Bone marrow aspirate smear · cell of interest centered in the field: 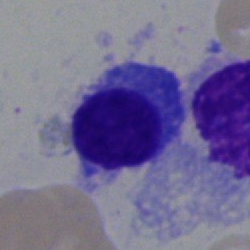
This is a plasma cell.